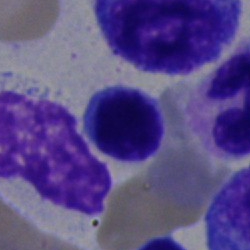
Morphology — lymphocyte.